Pappenheim-stained. Bone marrow smear. 250 by 250 pixels — 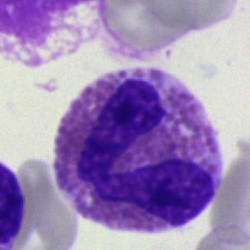
This is an eosinophilic granulocyte.